40× oil immersion; bone marrow aspirate smear; image size 250×250 — 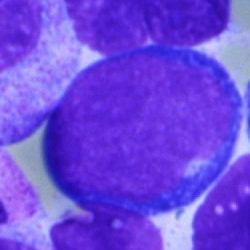
Q: Identify the cell.
A: This is a pronormoblast.